Bone marrow smear
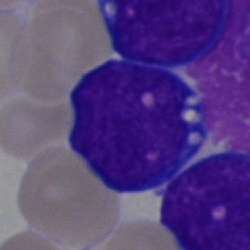
This is a blast cell.